Bone marrow aspirate smear.
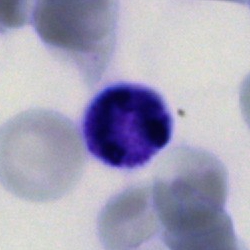

Morphological class — segmented neutrophil.